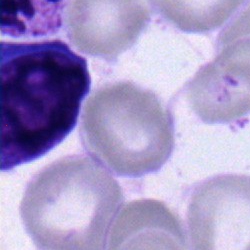

Morphology consistent with a plasma cell.